Bone marrow smear
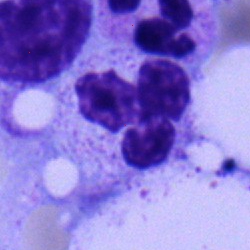 Cell at the center identified as a polymorphonuclear neutrophil.